Bone marrow aspirate smear:
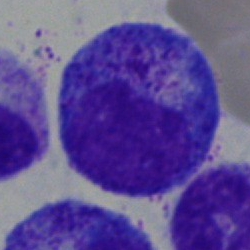Impression — promyelocyte.